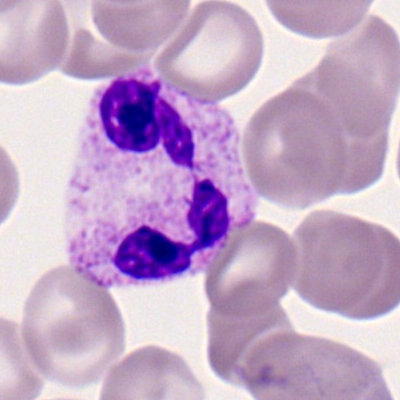
Single-cell crop from a peripheral blood smear: polymorphonuclear neutrophil.